Single-cell crop; bone marrow aspirate smear:
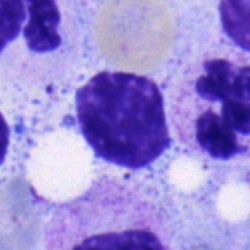 Classification — lymphocyte.